Bone marrow smear — 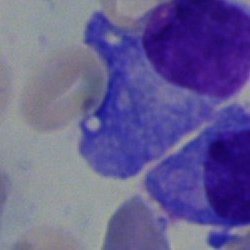
Cell type: plasma cell.